Bone marrow smear
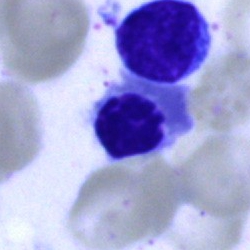 Specimen: bone marrow aspirate smear.
Cell type: normoblast.
Lineage: erythroid.